Bone marrow smear. 40× objective, oil immersion. May-Grünwald-Giemsa stain — 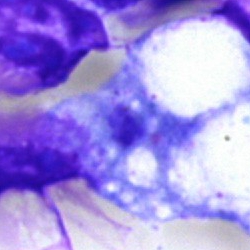 Classification — artefact.